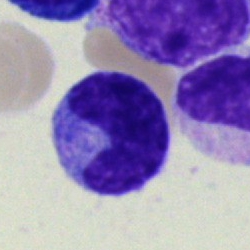 Morphology — monocyte.